Bone marrow aspirate smear.
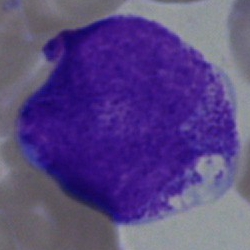
Showing a promyelocyte.